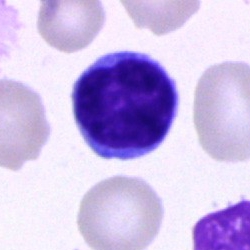

Morphology consistent with a lymphocyte.